400 by 400 pixels. Peripheral blood film.
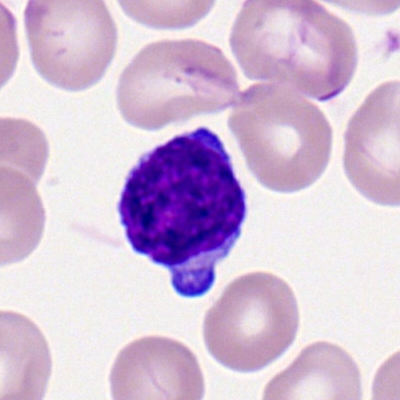

Specimen: peripheral blood film.
Cell: lymphocyte.